Bone marrow aspirate smear:
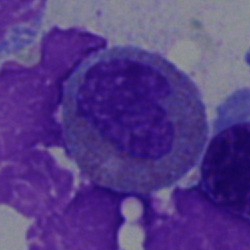

Q: What is the morphological classification of this cell?
A: An eosinophilic granulocyte.